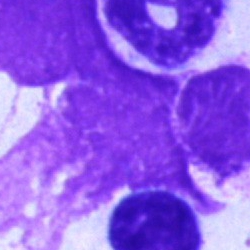
Specimen: bone marrow smear.
Cell type: artefact.